Bone marrow aspirate smear
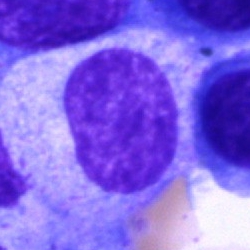Morphology consistent with a myelocyte.